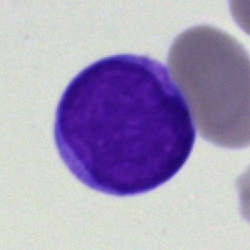
Impression → blast.